Peripheral blood film · imaged on a CellaVision DM96 analyser — 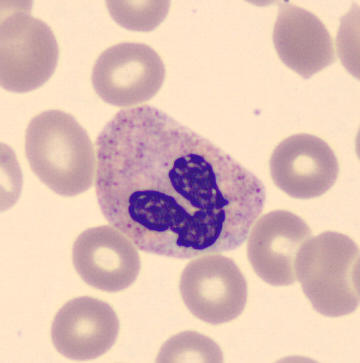

Identified as a neutrophil (segmented).